Brightfield, 40× oil-immersion objective; bone marrow smear
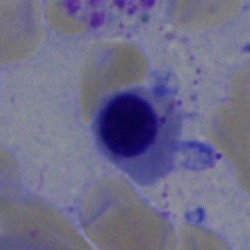

Showing a nucleated red blood cell.